Brightfield microscopy, 40× oil immersion; bone marrow smear; 250×250
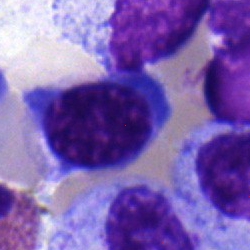 Specimen: bone marrow smear.
Classification: erythroblast.